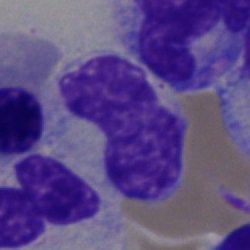Q: What cell is this?
A: This is a stab cell.